Bone marrow smear:
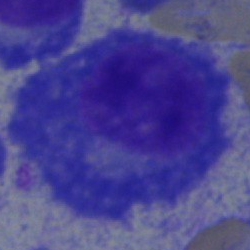
This is a plasmacyte.